Bone marrow smear.
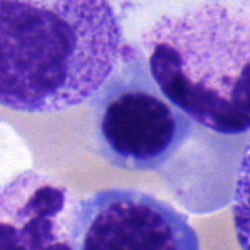Showing an erythroblast.